Peripheral blood film:
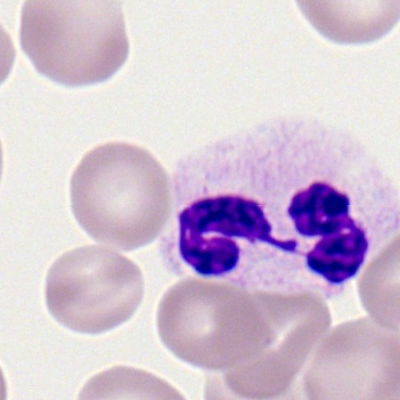 Impression → segmented neutrophil.